Bone marrow smear. Brightfield, 40× oil-immersion objective. Cell of interest centered in the field.
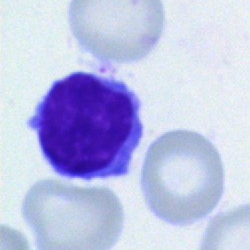 A lymphocyte.